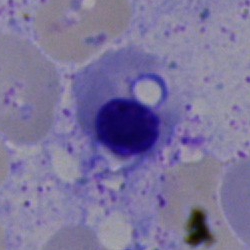

Specimen: bone marrow smear.
Cell type: normoblast.
Lineage: erythroid.